Cell of interest centered in the field. Bone marrow aspirate smear. 250×250 px:
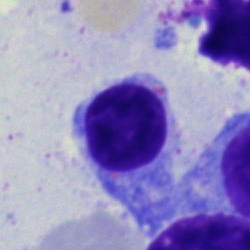
Q: What cell is this?
A: A lymphocyte.